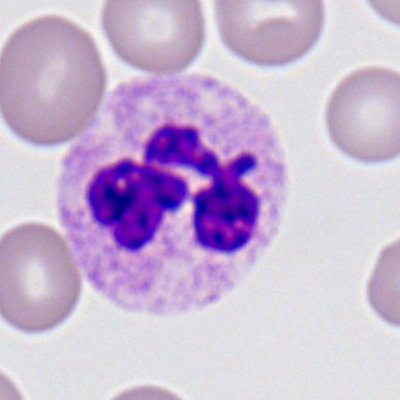This is a segmented neutrophil.